Bone marrow smear:
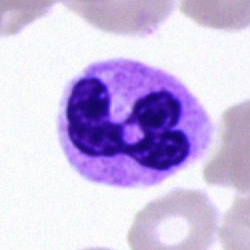
{"cell_type": "polymorphonuclear neutrophil", "lineage": "myeloid"}